Bone marrow smear
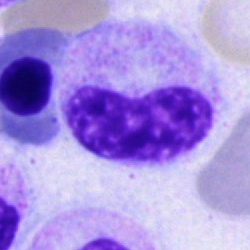The cell shown is a metamyelocyte.